Bone marrow smear:
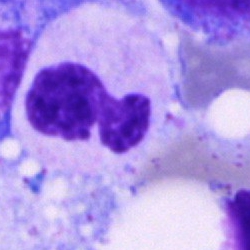
Cell = polymorphonuclear neutrophil.